May-Grünwald-Giemsa/Pappenheim stain; cell of interest centered in the field; bone marrow aspirate smear
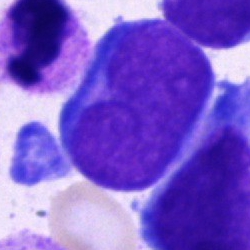The cell type is blast cell.